Bone marrow aspirate smear; 250×250 px:
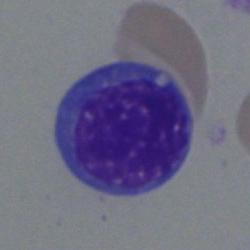
Morphology — normoblast.